Bone marrow aspirate smear — 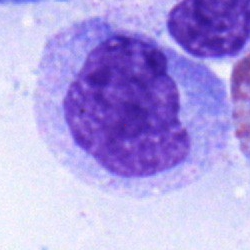 This is a monocyte.